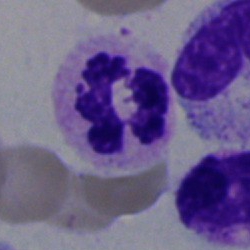
Morphological class: segmented neutrophil.